Bone marrow smear; May-Grünwald-Giemsa stain: 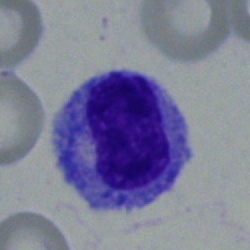

The cell shown is a myelocyte.